Bone marrow aspirate smear; 40× objective, oil immersion; 250 by 250 pixels.
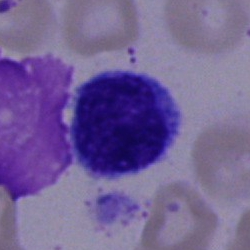

A lymphocyte.